Peripheral blood film.
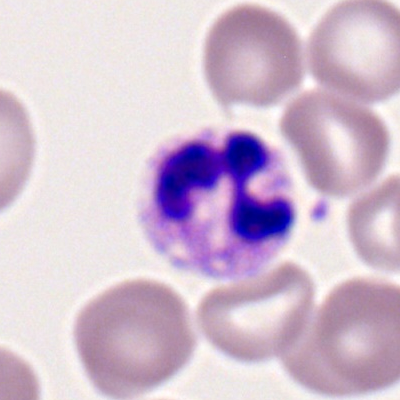
Specimen: peripheral blood film.
Cell: polymorphonuclear neutrophil.
Lineage: myeloid.